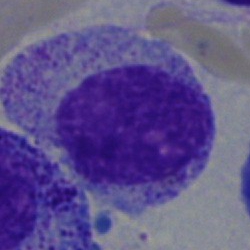

The cell shown is a myelocyte.